Bone marrow smear: 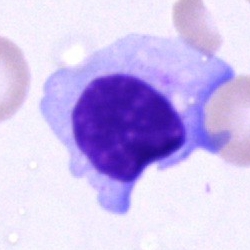Cell at the center identified as a lymphocyte.